Bone marrow smear:
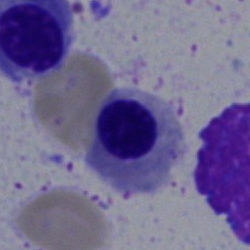Specimen: bone marrow smear.
Cell type: erythroblast.
Lineage: erythroid.